MGG-stained. 40× oil immersion. Bone marrow aspirate smear:
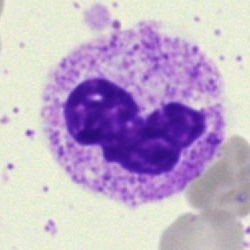 Showing a neutrophil (segmented).